Bone marrow aspirate smear. Brightfield, 40× oil-immersion objective — 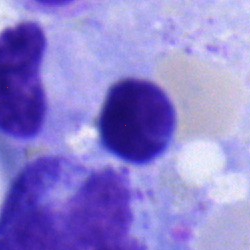
Q: What type of cell is this?
A: Lymphocyte.